Field centered on one cell. Bone marrow aspirate smear — 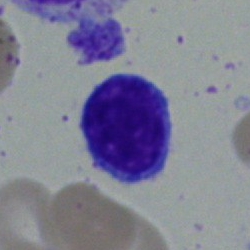 This is a lymphocyte.